Bone marrow aspirate smear
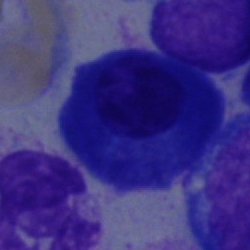 Showing a plasma cell.